Bone marrow aspirate smear:
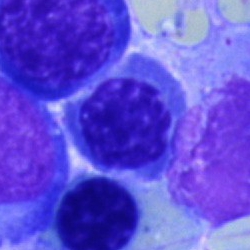
Morphological class = normoblast.